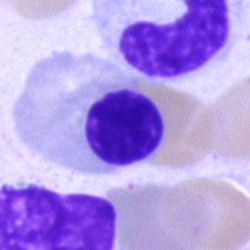 Bone marrow smear showing a nucleated red blood cell.